Bone marrow aspirate smear
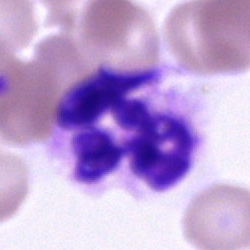Q: Identify the cell.
A: A neutrophil (segmented).